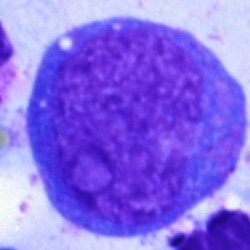Specimen: bone marrow aspirate smear.
Cell: progranulocyte.
Lineage: myeloid.